Bone marrow smear — 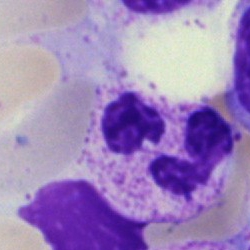Polymorphonuclear neutrophil.